Bone marrow smear.
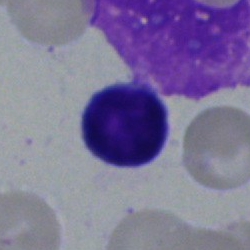 Classification — lymphocyte.